Bone marrow aspirate smear
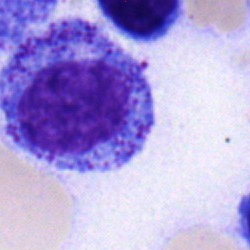
Morphological class = lymphocyte.